Single-cell crop · May-Grünwald-Giemsa stain · bone marrow aspirate smear — 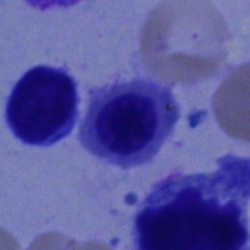 Morphological class = erythroblast.